Bone marrow aspirate smear · single-cell crop · 250 by 250 pixels — 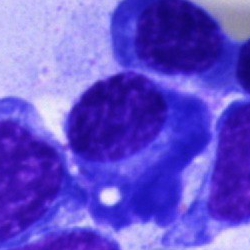A plasma cell.